May-Grünwald-Giemsa stain. Bone marrow smear:
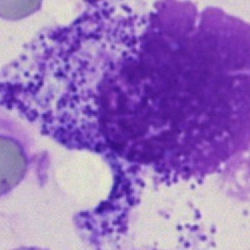

Classification — artifact.